MGG-stained. 40× oil immersion. Bone marrow smear — 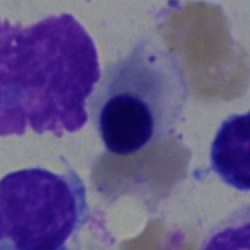
Impression → nucleated red blood cell.